Bone marrow aspirate smear:
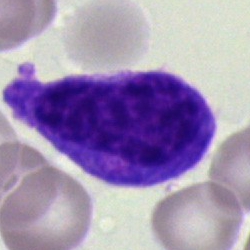 The morphological class is monocyte.